Bone marrow smear · brightfield microscopy, 40× oil immersion.
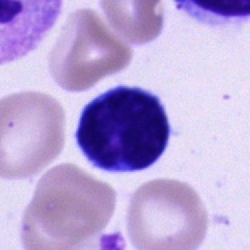
Cell — lymphocyte.